Peripheral blood film
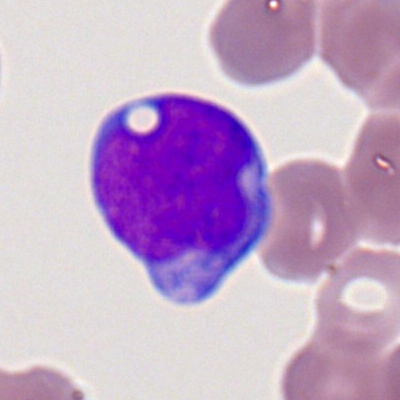
Morphology — myeloblast.